Bone marrow aspirate smear: 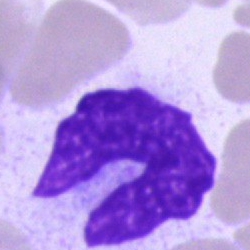 Impression — artefact.